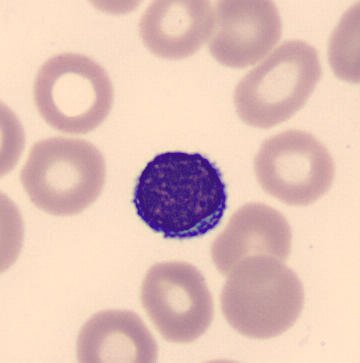

Specimen: peripheral blood film.
Classification: lymphocyte.
Lineage: lymphoid. Image: Image size 360×363 · automated cell imaging (CellaVision DM96).